Peripheral blood film. Image size 360×363:
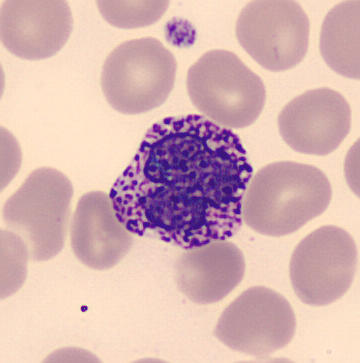
Impression — basophilic granulocyte.